Bone marrow smear: 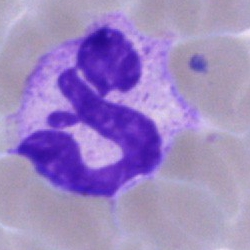

Cell: segmented neutrophil.